Bone marrow aspirate smear:
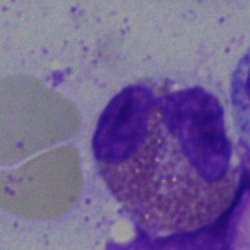
Impression → eosinophilic granulocyte.